40× oil immersion; bone marrow smear — 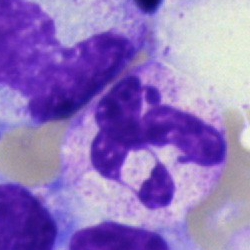

Showing a neutrophil (segmented).